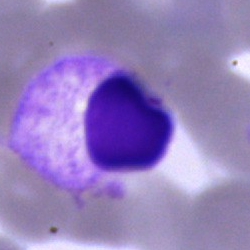

Morphology — unidentifiable cell.